Bone marrow smear · field centered on one cell · image size 250×250: 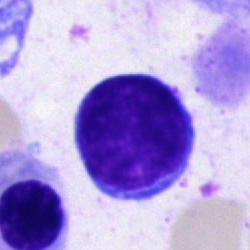Specimen: bone marrow smear.
Cell: lymphocyte.